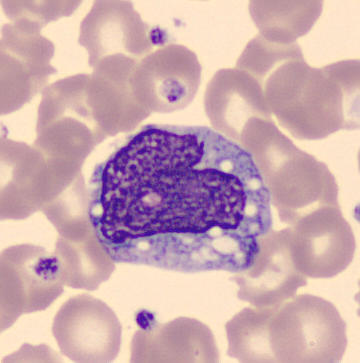 Impression — monocyte.
MGG stain · peripheral blood smear.